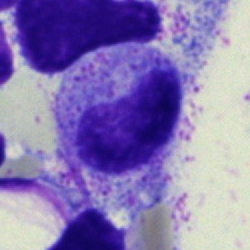Morphological class — band neutrophil.